Bone marrow aspirate smear — 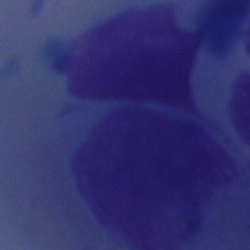 Artifact.